Bone marrow aspirate smear.
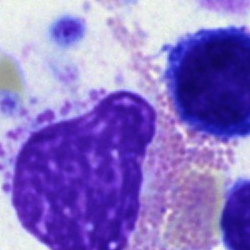
Q: Which cell type is shown here?
A: It is an eosinophilic granulocyte.